Brightfield microscopy, 40× oil immersion · bone marrow aspirate smear — 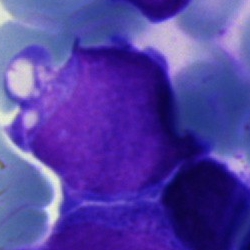 Morphology → blast.